Peripheral blood film: 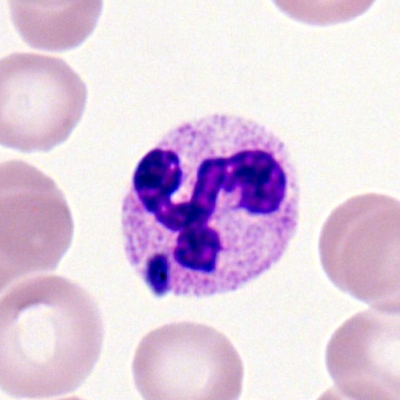

Showing a neutrophil (segmented).